Bone marrow smear:
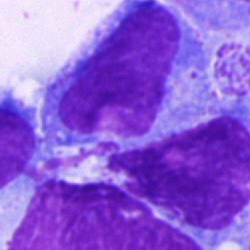
Cell at the center identified as a blast.